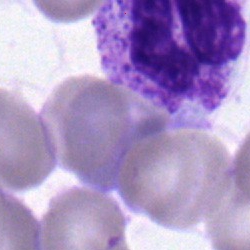
Stab cell.